Bone marrow smear:
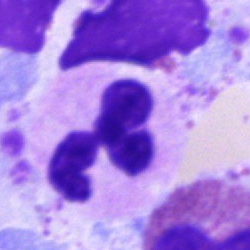
A segmented neutrophil.